MGG-stained · bone marrow smear · field centered on one cell — 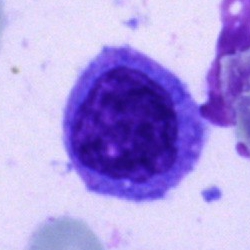
Morphology consistent with a blast cell.